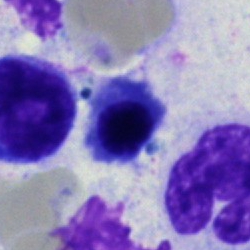

Q: What is shown here?
A: This is a normoblast.